Peripheral blood smear: 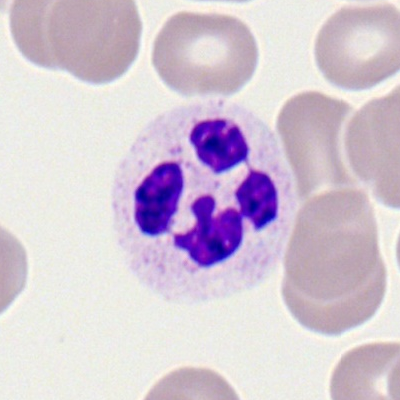 Q: What is the morphological classification of this cell?
A: This is a neutrophil (segmented).